Peripheral blood film · M8 digital microscope (Precipoint), 100× oil immersion — 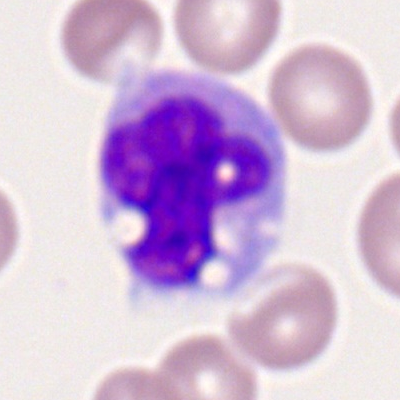
The cell shown is a monocyte.